Pappenheim-stained; bone marrow aspirate smear
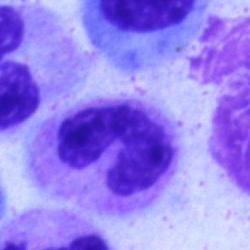

Q: What is shown here?
A: This is a band-form neutrophil.